Bone marrow aspirate smear
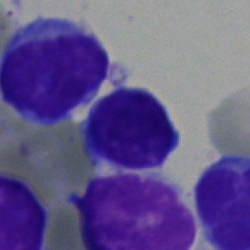

The cell type is lymphocyte.